Cropped around one cell · bone marrow aspirate smear · May-Grünwald-Giemsa/Pappenheim stain:
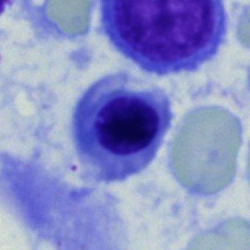

Classification = nucleated red blood cell.